Peripheral blood smear; Romanowsky stain; 100× oil immersion.
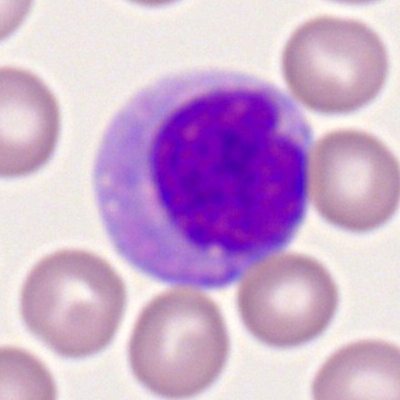

Morphological class — monocyte.